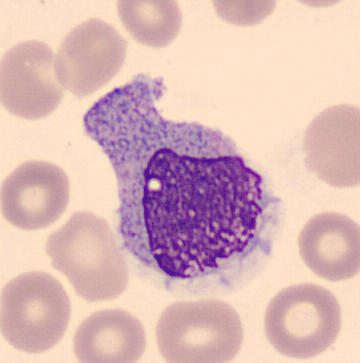

Identified as a monocyte.